Bone marrow aspirate smear
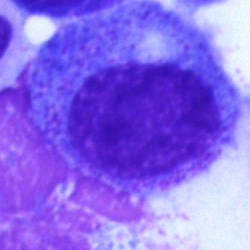 Q: What is the morphological classification of this cell?
A: It is a progranulocyte.